Bone marrow smear; 250×250 px; May-Grünwald-Giemsa/Pappenheim stain
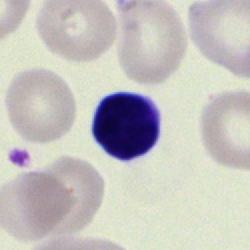Impression → lymphocyte.